Bone marrow aspirate smear.
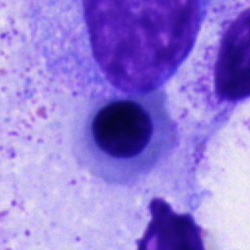
This is a normoblast.